Bone marrow smear
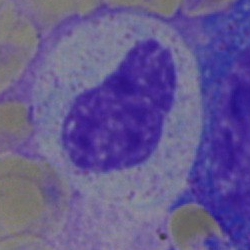 The cell shown is a metamyelocyte.